Bone marrow aspirate smear
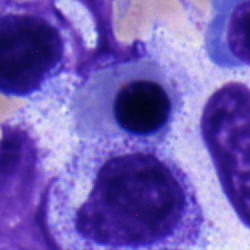
Morphological class: nucleated red cell.